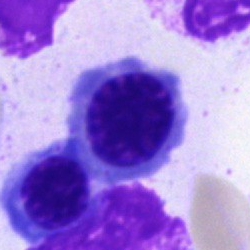The cell is normoblast.